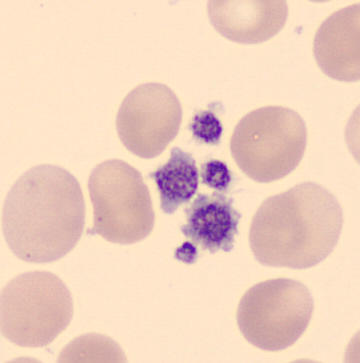 Platelet (thrombocyte). Preparation: Image size 360×363. Peripheral blood smear.